Bone marrow smear: 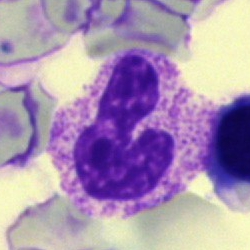 Cell: segmented neutrophil.